Peripheral blood film
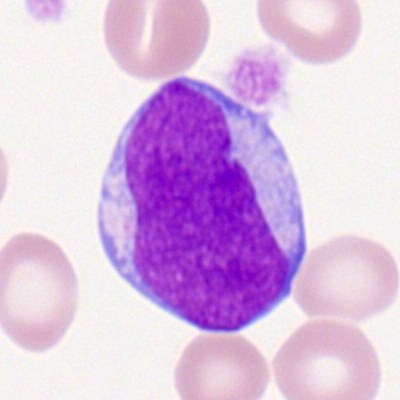 The cell shown is a myeloid blast.